40× objective, oil immersion · bone marrow aspirate smear:
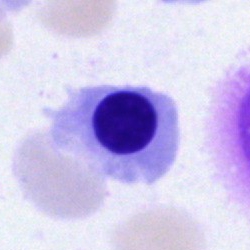

A nucleated red blood cell.